Bone marrow aspirate smear.
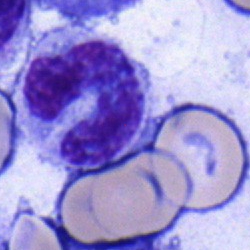

Cell type: band neutrophil.